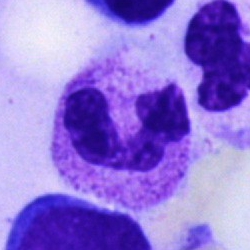 Morphology → segmented neutrophil.